Peripheral blood smear. Image size 360×363.
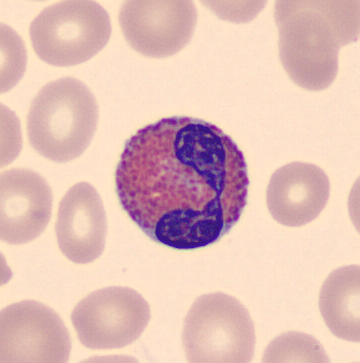
Classification — eosinophil.